Bone marrow aspirate smear.
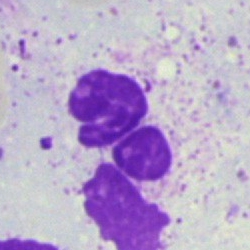

Q: What is shown here?
A: It is an artefact.